Bone marrow aspirate smear; brightfield microscopy, 40× oil immersion: 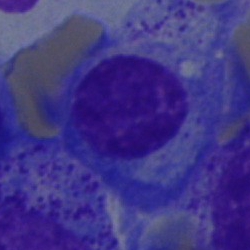Morphology — plasma cell.